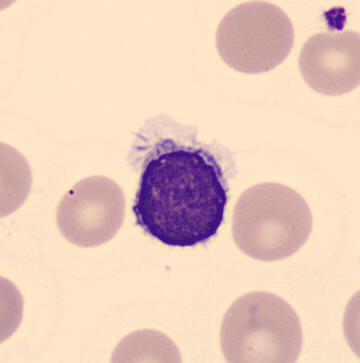Cell = lymphocyte.

Preparation: Peripheral blood film.